May-Grünwald-Giemsa stain. Bone marrow aspirate smear
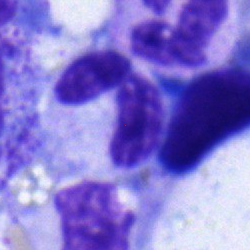

This is a polymorphonuclear neutrophil.